Bone marrow aspirate smear. 250×250 px.
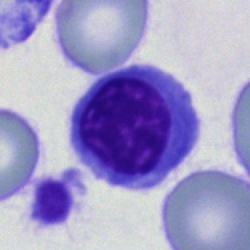 Morphological class — normoblast.